Bone marrow aspirate smear.
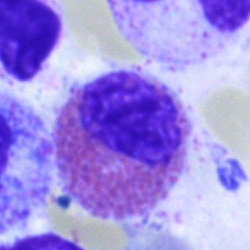
{"cell_type": "eosinophilic granulocyte"}